Bone marrow smear: 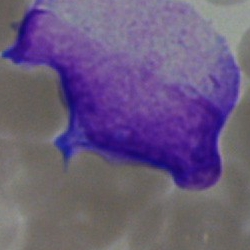{"cell_type": "blast"}